Bone marrow aspirate smear
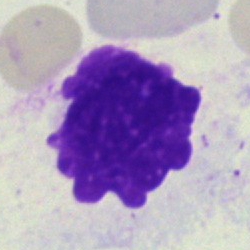
Q: What is shown here?
A: It is an artifact.